Cropped around one cell. Bone marrow aspirate smear:
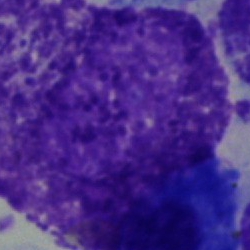
The morphological class is other cell.